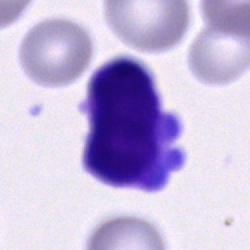
Morphology → blast.